Bone marrow aspirate smear:
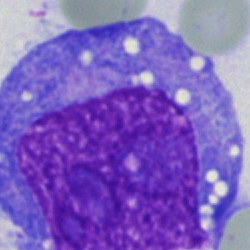 This is a blast cell.